Cropped around one cell · bone marrow aspirate smear · Pappenheim-stained:
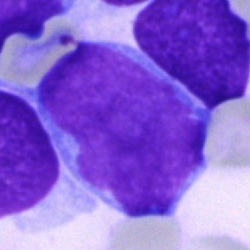

Impression → blast cell.